Bone marrow aspirate smear · cell of interest centered in the field · brightfield microscopy, 40× oil immersion.
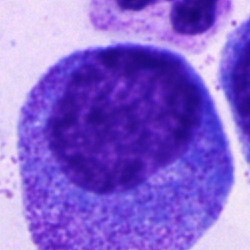 The cell shown is a promyelocyte.